Brightfield microscopy, 40× oil immersion · bone marrow aspirate smear · cropped around one cell.
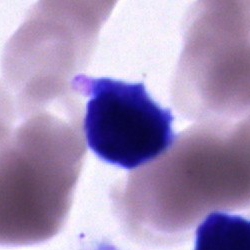 Q: Which cell type is shown here?
A: An unidentifiable cell.